Bone marrow smear:
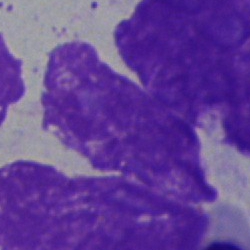
Morphology consistent with an artifact.